Bone marrow smear; May-Grünwald-Giemsa stain; cropped around one cell: 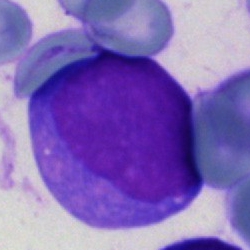Morphology consistent with a blast cell.